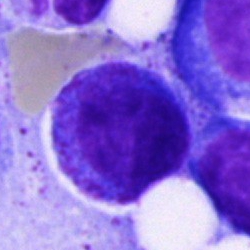Classification — promyelocyte.